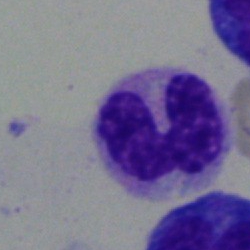The cell type is band neutrophil.